Bone marrow smear. Single-cell crop: 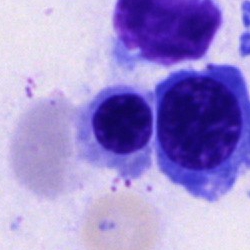 Normoblast.